Bone marrow smear; single-cell crop; May-Grünwald-Giemsa/Pappenheim stain: 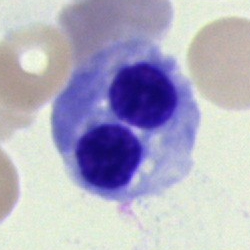 Q: What cell is this?
A: Normoblast.